Cell of interest centered in the field. Bone marrow aspirate smear: 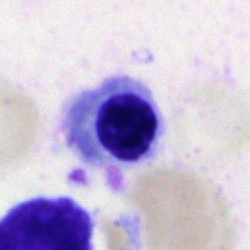

Specimen: bone marrow smear.
Cell: normoblast.
Lineage: erythroid.